Bone marrow smear: 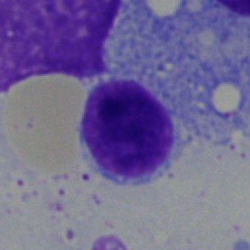
Specimen: bone marrow smear.
Morphological class: lymphocyte.
Lineage: lymphoid.